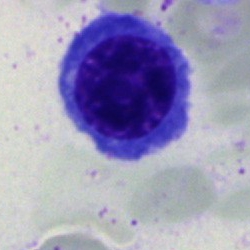
Specimen: bone marrow aspirate smear.
Classification: normoblast.
Lineage: erythroid.